Bone marrow smear — 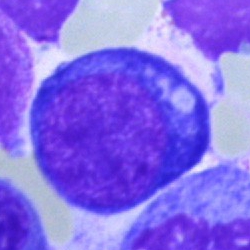
Classification — pronormoblast.